Bone marrow smear: 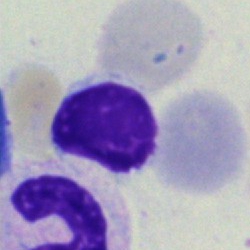 Morphology — lymphocyte.